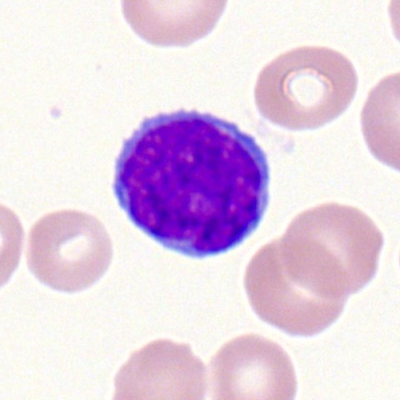 Showing a lymphocyte.